Peripheral blood smear — 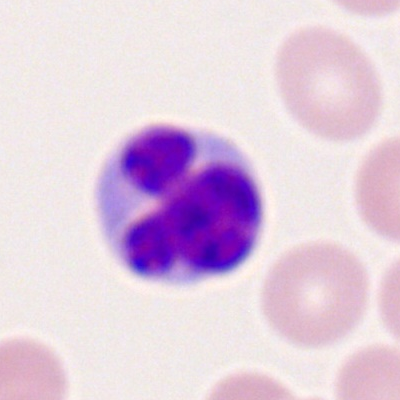This is a lymphocyte.